Bone marrow smear. Brightfield microscopy, 40× oil immersion — 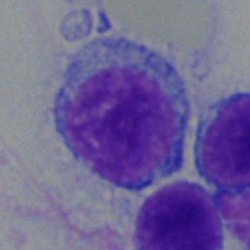

Lymphocyte.